Bone marrow aspirate smear; 250×250 px — 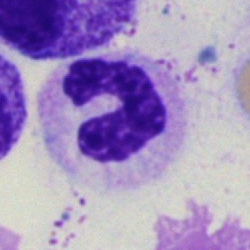Classification: stab cell.